Bone marrow smear: 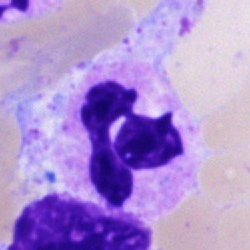
Cell type: segmented neutrophil.